Bone marrow smear: 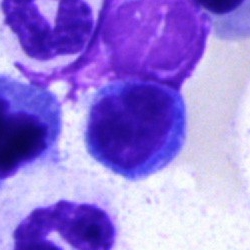The cell shown is a lymphocyte.